Bone marrow aspirate smear: 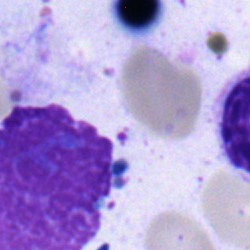
Cell type — nucleated red blood cell.